Brightfield microscopy, 40× oil immersion; bone marrow aspirate smear; May-Grünwald-Giemsa stain:
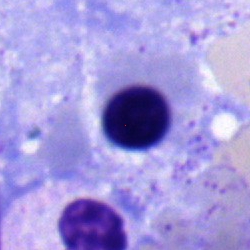 This is a normoblast.